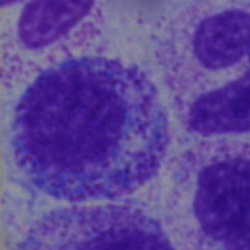 Showing a myelocyte.